Bone marrow smear.
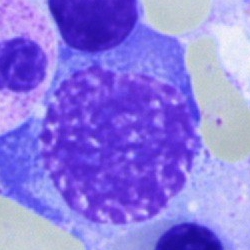
A nucleated red blood cell.